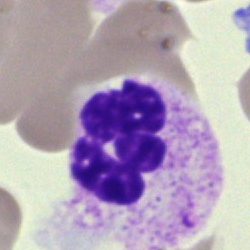

This is a segmented neutrophil.